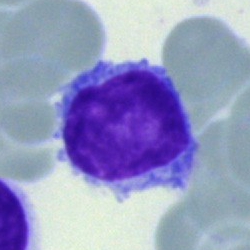

Morphology consistent with a lymphocyte.